Bone marrow smear. Cell of interest centered in the field. Pappenheim-stained.
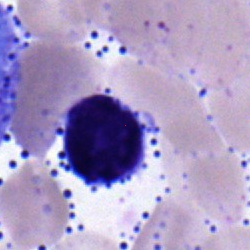Morphology → lymphocyte.